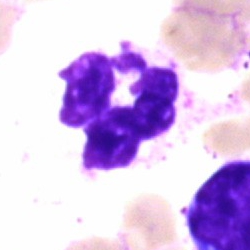Specimen: bone marrow smear.
Morphological class: segmented neutrophil.